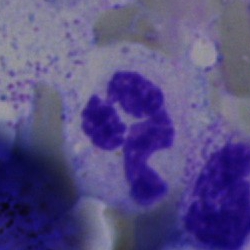
Classification = segmented neutrophil.